Bone marrow smear · MGG-stained · cell of interest centered in the field:
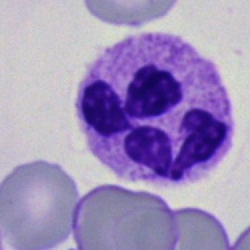
The cell shown is a polymorphonuclear neutrophil.